Bone marrow aspirate smear.
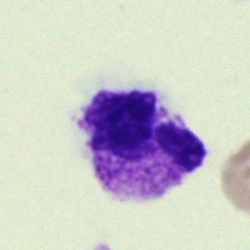

The classification is segmented neutrophil.